Bone marrow smear.
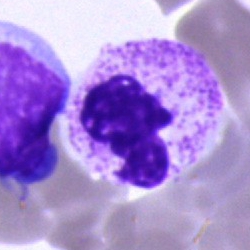
Cell at the center identified as a neutrophil (segmented).